Brightfield microscopy, 40× oil immersion; bone marrow smear:
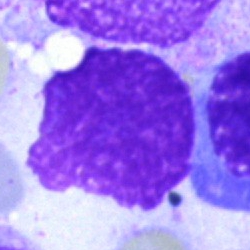Morphology → artifact.